May-Grünwald-Giemsa/Pappenheim stain. Bone marrow smear. Brightfield microscopy, 40× oil immersion:
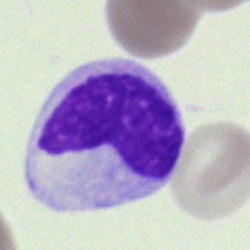

Artifact.